Bone marrow aspirate smear; 250×250 px; field centered on one cell — 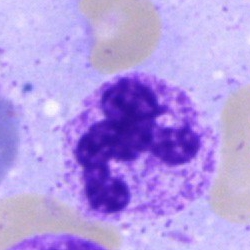A polymorphonuclear neutrophil.